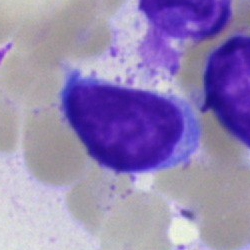 Showing a lymphocyte.